Peripheral blood film
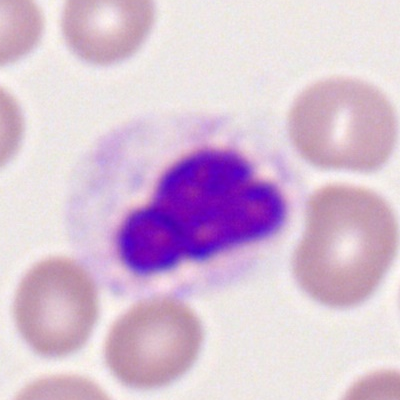 The cell is polymorphonuclear neutrophil.